May-Grünwald-Giemsa/Pappenheim stain. Bone marrow aspirate smear: 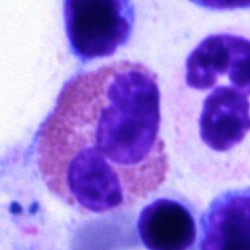
{"cell_type": "eosinophilic granulocyte", "lineage": "myeloid"}